Bone marrow smear · cropped around one cell: 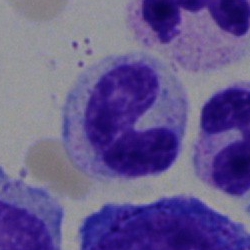

The cell shown is a band neutrophil.